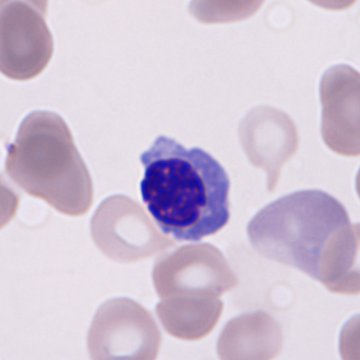

Preparation: Peripheral blood film.

Q: What cell is this?
A: A nucleated red blood cell.